Bone marrow smear
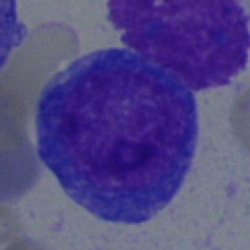 Q: What type of cell is this?
A: Blast.